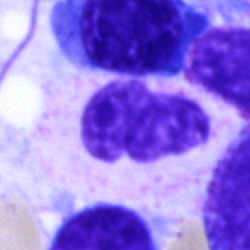
Polymorphonuclear neutrophil.